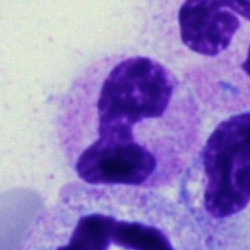
Morphology → neutrophil (band).